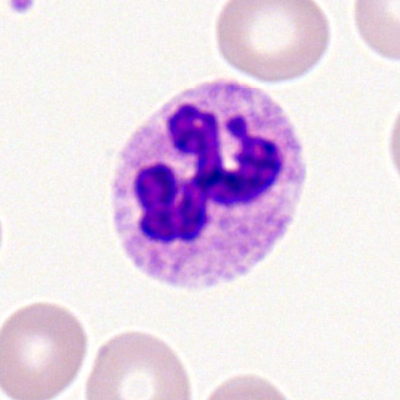
Impression → neutrophil (segmented).